Bone marrow smear:
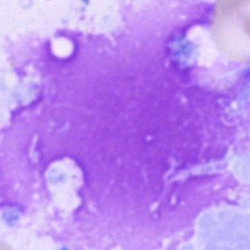 This is an artefact.